Bone marrow aspirate smear; cropped around one cell.
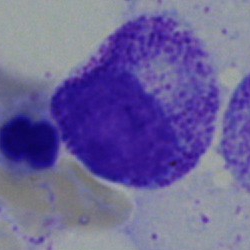Impression — myelocyte.